Peripheral blood smear — 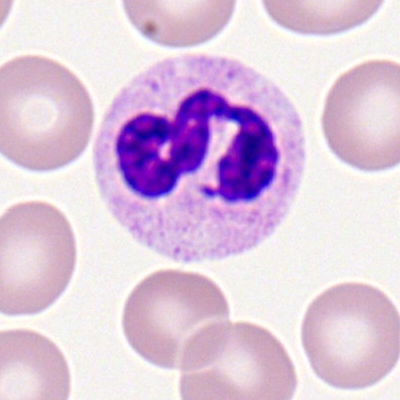Segmented neutrophil.